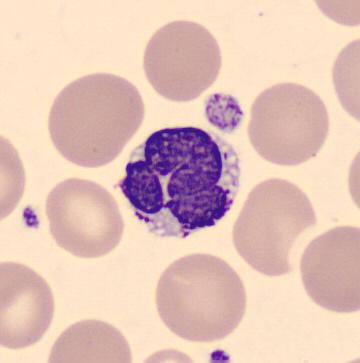
Morphology → basophil. Preparation: Imaged on a CellaVision DM96 analyser · peripheral blood film.